MGG-stained · bone marrow smear — 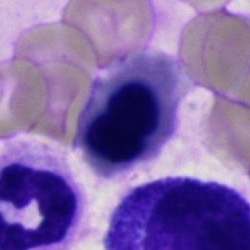
Showing a nucleated red cell.